Cell of interest centered in the field · bone marrow smear — 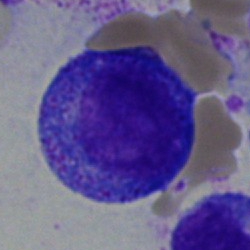

Specimen: bone marrow smear.
Cell: progranulocyte.